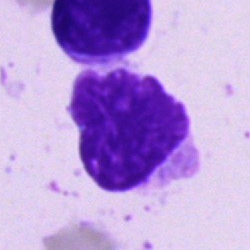 Artifact.